Image size 250×250. Bone marrow smear
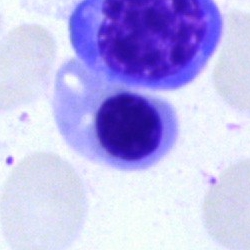
Morphology → erythroblast.